250×250 px. Bone marrow aspirate smear. Pappenheim-stained.
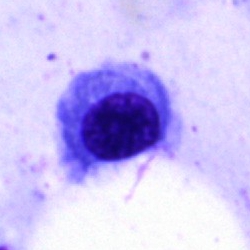Impression — nucleated red cell.